MGG-stained. Bone marrow aspirate smear
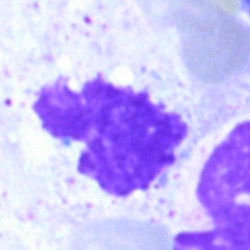

Cell: artifact.